Bone marrow aspirate smear
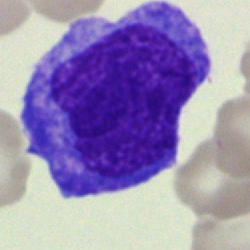
A blast.